Bone marrow aspirate smear; brightfield microscopy, 40× oil immersion:
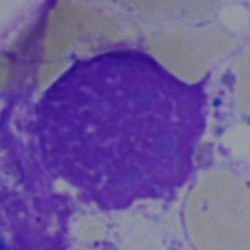 The cell shown is an artifact.